250 by 250 pixels; bone marrow smear
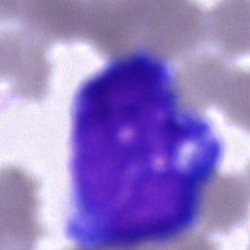
A blast.